40× oil immersion. Bone marrow smear. Field centered on one cell: 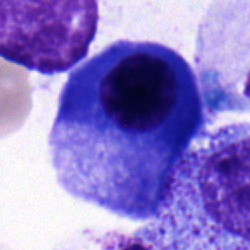Impression — plasmacyte.